Bone marrow smear:
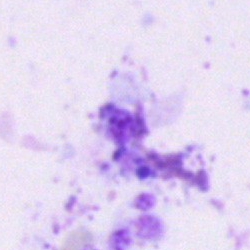
Classification — artifact.